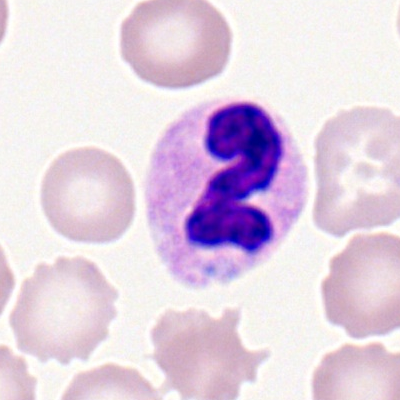Cell at the center identified as a polymorphonuclear neutrophil.